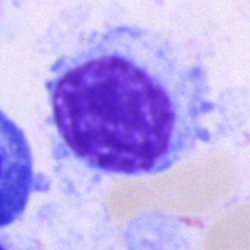

Morphological class — lymphocyte.